Field centered on one cell. Bone marrow aspirate smear:
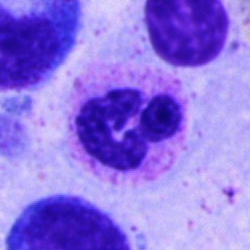

{"cell_type": "polymorphonuclear neutrophil"}